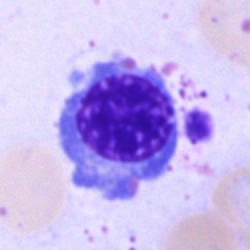

Cell type: nucleated red cell.